Bone marrow aspirate smear: 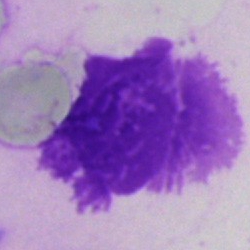 Cell type: artefact.